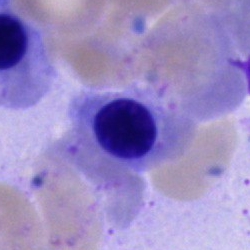 Q: What is shown here?
A: Erythroblast.